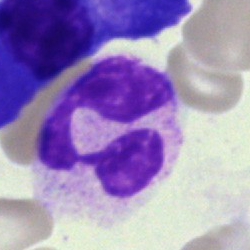

Q: Which cell type is shown here?
A: It is a neutrophil (segmented).